Bone marrow aspirate smear · 40× oil immersion · single-cell crop: 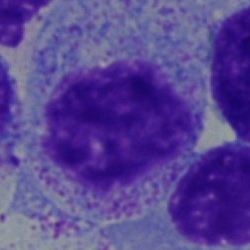 Specimen: bone marrow aspirate smear.
Morphological class: myelocyte.
Lineage: myeloid.